Bone marrow smear.
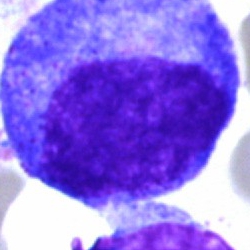 Morphological class — progranulocyte.